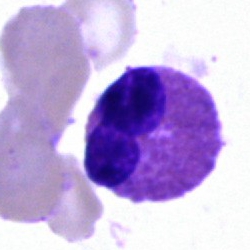

The classification is eosinophilic granulocyte.